Cell of interest centered in the field; bone marrow aspirate smear: 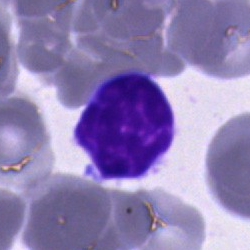
The classification is lymphocyte.